Brightfield microscopy, 40× oil immersion · bone marrow smear — 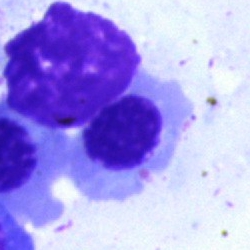

Cell type: nucleated red blood cell.